Bone marrow aspirate smear — 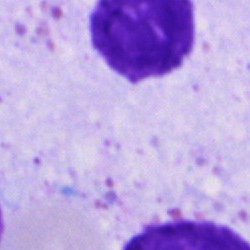Q: What is shown here?
A: An artifact.